Bone marrow aspirate smear
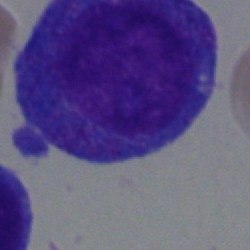

The cell shown is a promyelocyte.